Bone marrow smear — 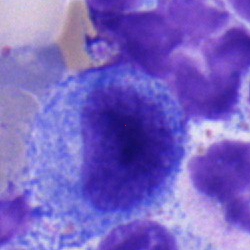 Showing a promyelocyte.